Bone marrow aspirate smear: 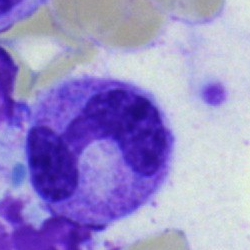 Cell at the center identified as a segmented neutrophil.